Bone marrow smear; single-cell crop.
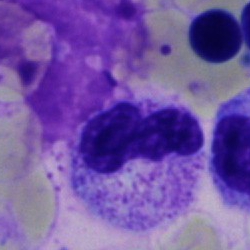 Cell type — neutrophil (segmented).